Field centered on one cell; bone marrow aspirate smear:
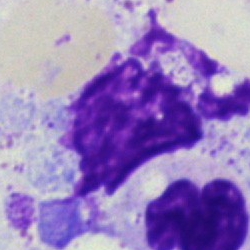

Q: What is shown here?
A: An artefact.